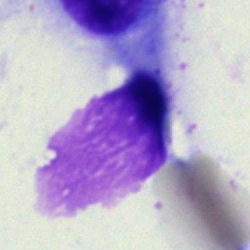
Cell type: artifact.